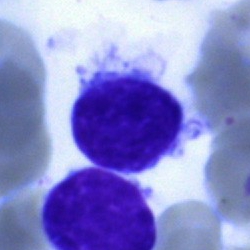
Impression — lymphocyte.